Bone marrow aspirate smear
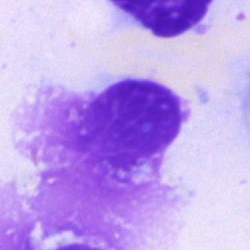 Q: What is shown here?
A: It is an artifact.